Bone marrow aspirate smear.
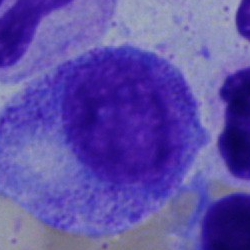{"cell_type": "myelocyte"}